Brightfield microscopy, 40× oil immersion; bone marrow aspirate smear; cropped around one cell:
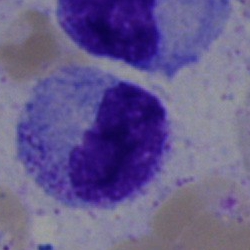Cell at the center identified as a promyelocyte.